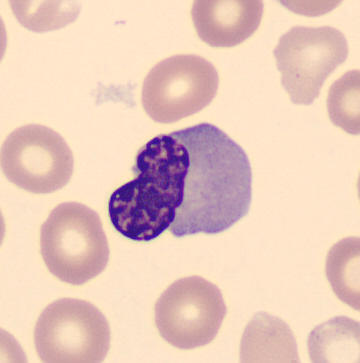 Peripheral blood film.

The classification is nucleated red blood cell.